Bone marrow smear
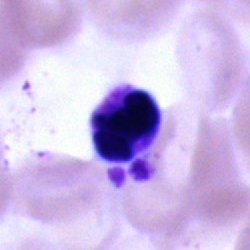Classification — segmented neutrophil.